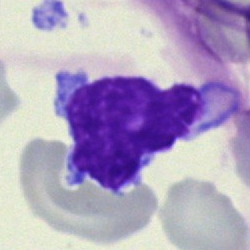 A lymphocyte on a bone marrow smear.